Peripheral blood film.
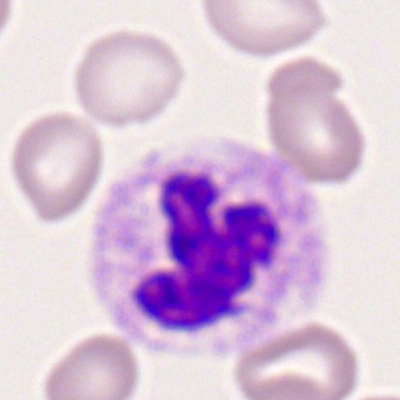

Q: Which cell type is shown here?
A: It is a neutrophil (segmented).